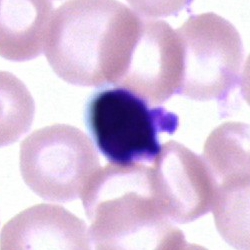 This is an artifact.